100× oil immersion, 14.14 px/µm. Image size 400×400. Peripheral blood film — 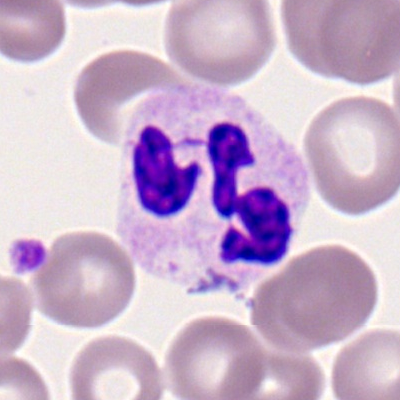

Morphology consistent with a polymorphonuclear neutrophil.